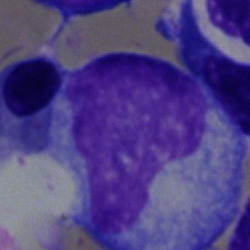

Specimen: bone marrow aspirate smear.
Cell: artefact.